Bone marrow smear. May-Grünwald-Giemsa stain: 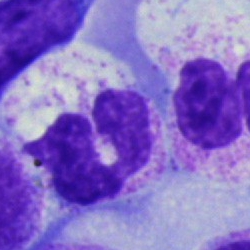

The morphological class is neutrophil (segmented).